Bone marrow aspirate smear · single-cell crop
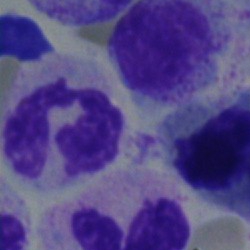

Cell: polymorphonuclear neutrophil.